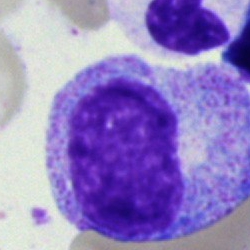This is a metamyelocyte.